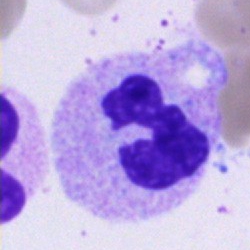

Q: What cell is this?
A: It is a neutrophil (segmented).